Bone marrow smear; May-Grünwald-Giemsa/Pappenheim stain — 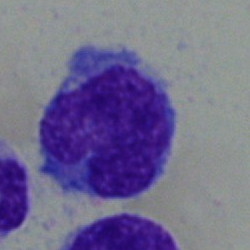

Impression — monocyte.